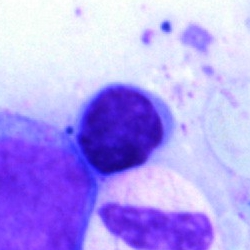Lymphocyte.